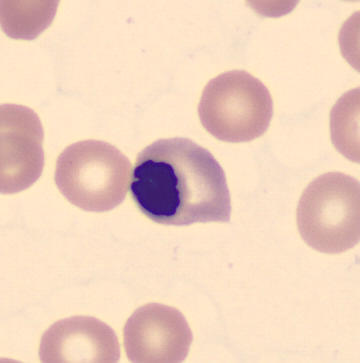Image: Peripheral blood film.

An erythroblast.